Bone marrow smear
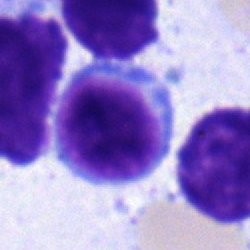Lymphocyte.